100× objective, oil immersion. Cell of interest centered in the field. Peripheral blood film — 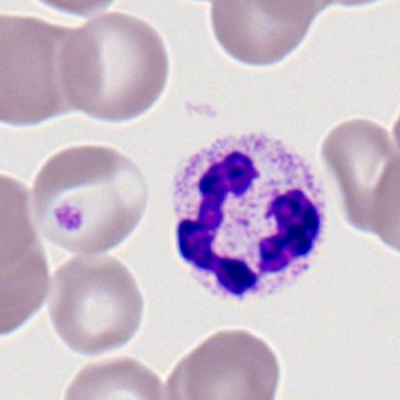
Morphological class — segmented neutrophil.